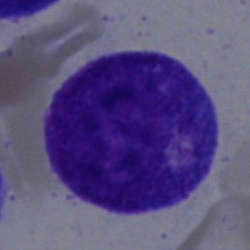{"cell_type": "promyelocyte"}